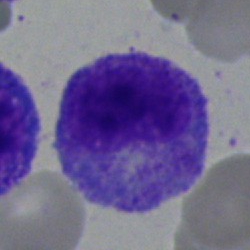Cell type — promyelocyte.